Bone marrow aspirate smear. Single-cell crop. 250×250: 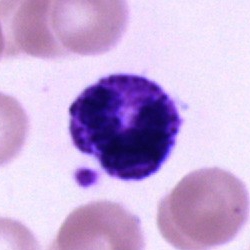The cell type is neutrophil (segmented).